Bone marrow aspirate smear: 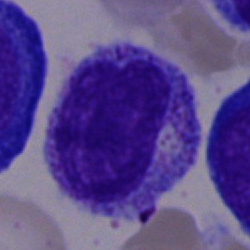Impression → myelocyte.